Cropped around one cell. May-Grünwald-Giemsa/Pappenheim stain. Bone marrow smear: 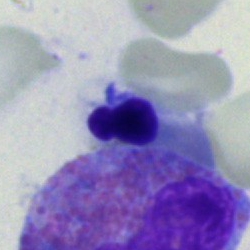
Specimen: bone marrow aspirate smear.
Cell type: erythroblast.
Lineage: erythroid.